Bone marrow smear
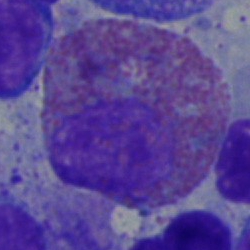

Cell — eosinophilic granulocyte.